Bone marrow smear. 250×250 — 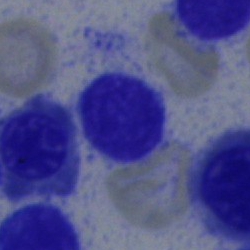 The cell is lymphocyte.